Bone marrow aspirate smear:
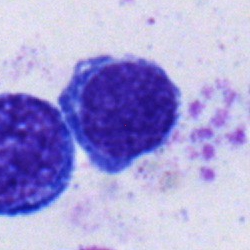Cell type = lymphocyte.